40× oil immersion · bone marrow aspirate smear — 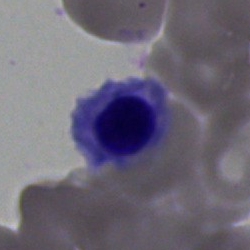Q: What cell is this?
A: Normoblast.